Bone marrow aspirate smear; 250×250
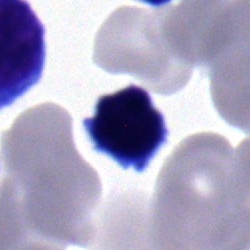 Classification: lymphocyte.